Bone marrow smear — 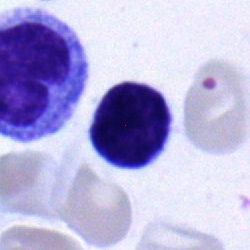

Specimen: bone marrow smear.
Cell type: lymphocyte.
Lineage: lymphoid.